Bone marrow smear.
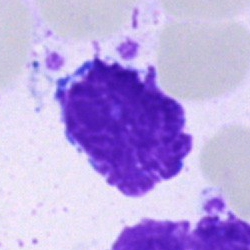

Showing an artefact.